Bone marrow aspirate smear: 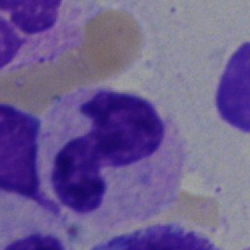

Classification = segmented neutrophil.